Bone marrow aspirate smear. May-Grünwald-Giemsa/Pappenheim stain. Cell of interest centered in the field: 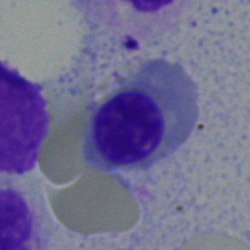
Morphological class — nucleated red blood cell.